Bone marrow aspirate smear — 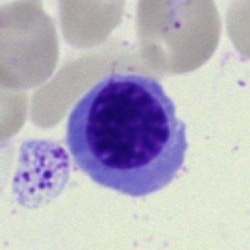This is a nucleated red blood cell.